Bone marrow aspirate smear. Brightfield microscopy, 40× oil immersion. May-Grünwald-Giemsa/Pappenheim stain:
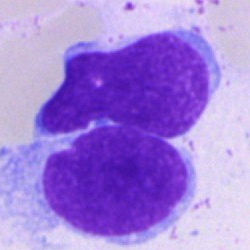 Blast cell.